Bone marrow smear; 40× oil immersion; 250×250
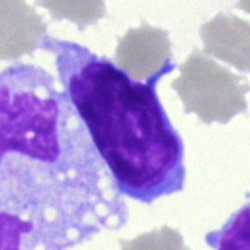
Cell — lymphocyte.